Bone marrow aspirate smear. Single-cell crop. Brightfield microscopy, 40× oil immersion: 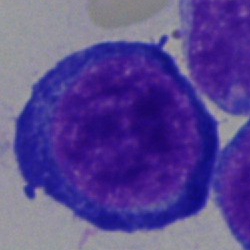
Impression → nucleated red blood cell.